Bone marrow smear — 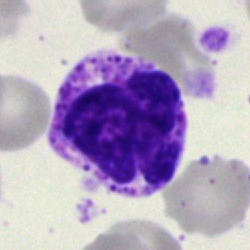
Showing a basophil.